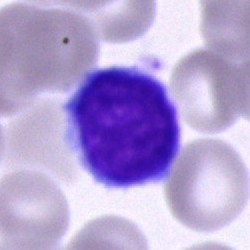
Bone marrow aspirate smear, cell at the center — lymphocyte.